Bone marrow smear:
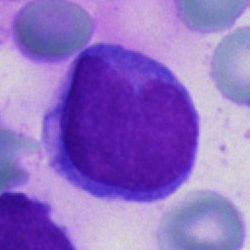
Showing a blast.